Bone marrow aspirate smear — 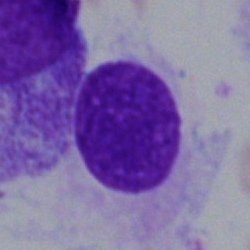Q: What is shown here?
A: This is an artefact.